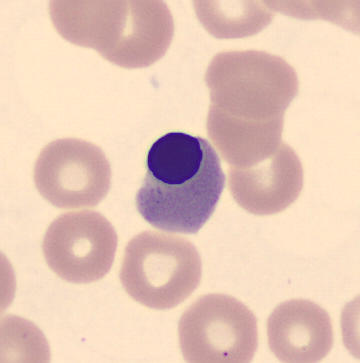
Acquisition: MGG stain · peripheral blood film. An erythroblast.